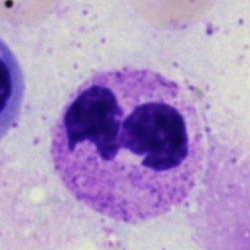

The cell shown is a polymorphonuclear neutrophil.